Brightfield microscopy, 40× oil immersion; bone marrow aspirate smear:
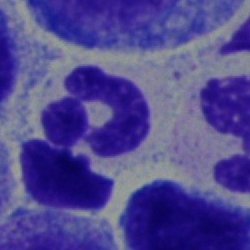

Specimen: bone marrow aspirate smear.
Cell type: neutrophil (segmented).
Lineage: myeloid.